Bone marrow aspirate smear:
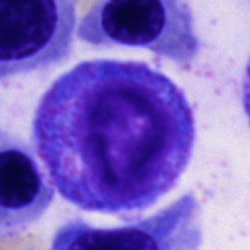
Cell type — progranulocyte.